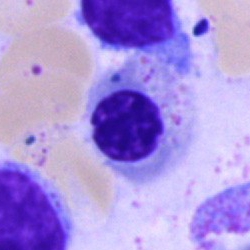 Single-cell crop from a bone marrow smear: nucleated red cell.